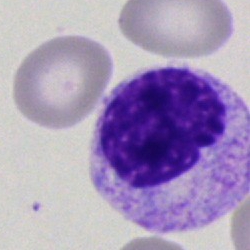
Specimen: bone marrow aspirate smear.
Classification: myelocyte.
Lineage: myeloid.